Bone marrow aspirate smear — 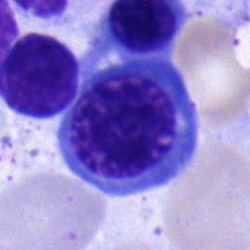

Specimen: bone marrow smear.
Cell: normoblast.